Bone marrow smear; image size 250×250 — 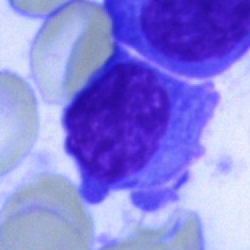

The cell shown is a plasmacyte.